Bone marrow smear; May-Grünwald-Giemsa/Pappenheim stain
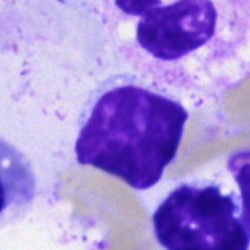Showing a lymphocyte.